Bone marrow smear: 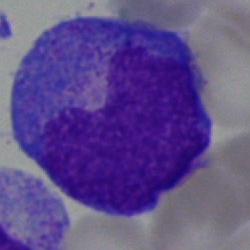

Promyelocyte.